Bone marrow smear.
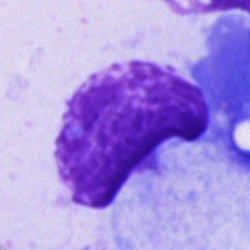
Cell at the center identified as an artefact.